Bone marrow smear.
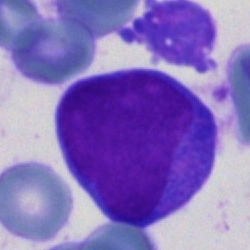

The cell is blast.